Bone marrow aspirate smear:
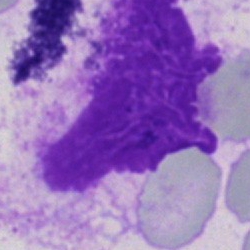Cell at the center identified as an artifact.